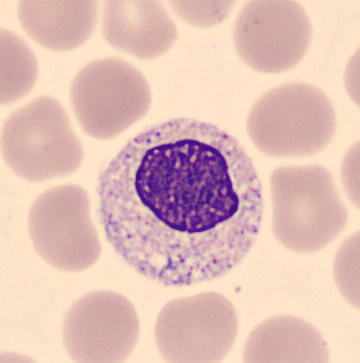

Specimen: peripheral blood film.
Cell: myelocyte.

Field centered on one cell.